Bone marrow smear · cropped around one cell · 250 by 250 pixels:
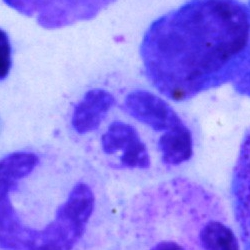

The cell is polymorphonuclear neutrophil.